Bone marrow aspirate smear; brightfield microscopy, 40× oil immersion.
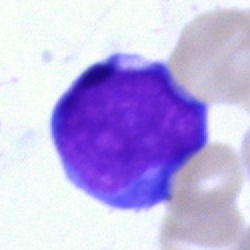 The cell shown is a blast.